Bone marrow aspirate smear · cell of interest centered in the field.
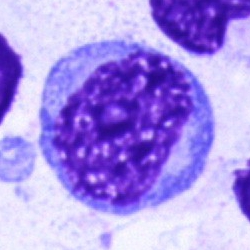
Blast cell.